Bone marrow smear:
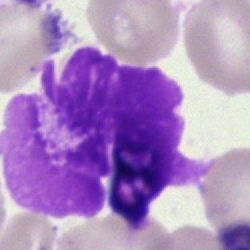

Cell type: artifact.